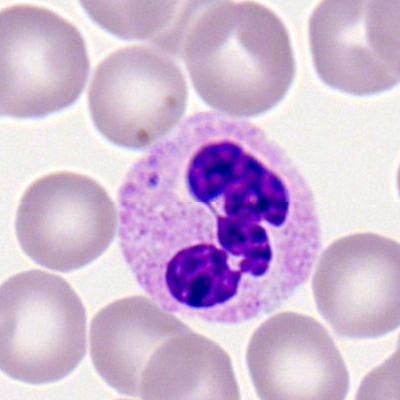 {"cell_type": "neutrophil (segmented)"}